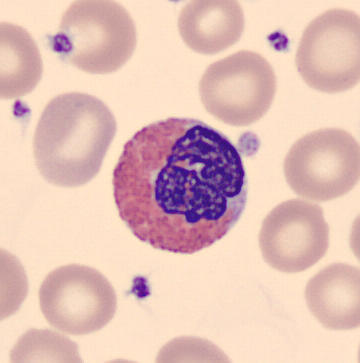Preparation: Automated cell imaging (CellaVision DM96). Specimen: peripheral blood film.
Cell: eosinophil.
Lineage: myeloid.